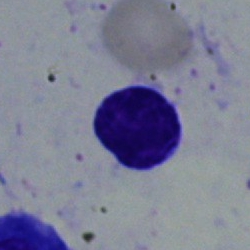

Q: What cell is this?
A: It is a lymphocyte.